Bone marrow aspirate smear — 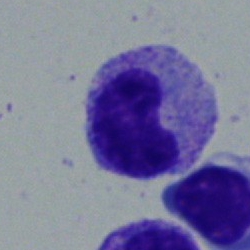

{"cell_type": "myelocyte", "lineage": "myeloid"}